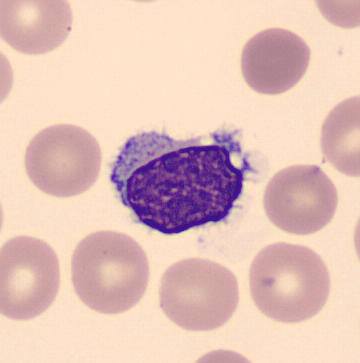
Identified as a lymphocyte.